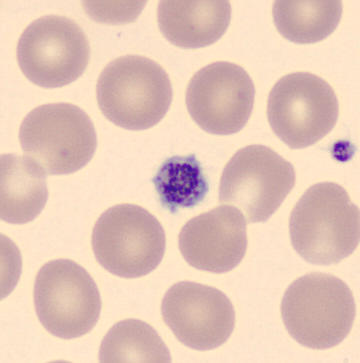

Showing a platelet (thrombocyte).
Preparation: Peripheral blood film.